250×250 · bone marrow smear.
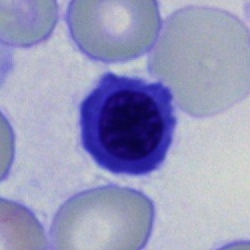 Q: What is shown here?
A: An erythroblast.